Field centered on one cell. Bone marrow smear: 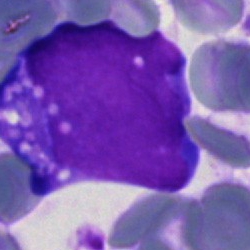Cell = blast.